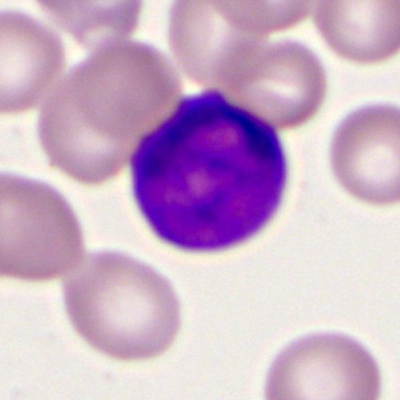
Q: What cell is this?
A: This is a myeloid blast.